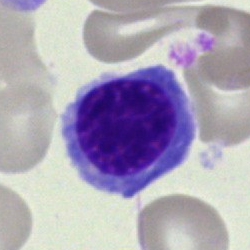Nucleated red cell.